Bone marrow smear — 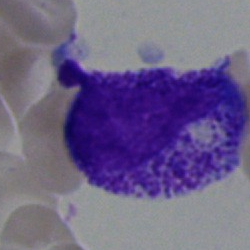
Morphology → myelocyte.